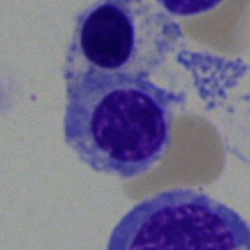 Impression — nucleated red blood cell.